Bone marrow aspirate smear · cropped around one cell — 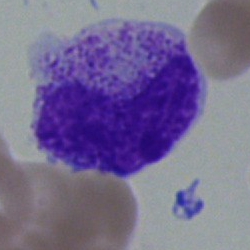

The classification is metamyelocyte.